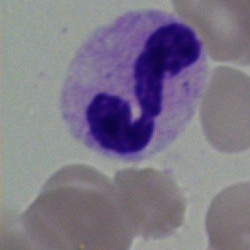

Q: What type of cell is this?
A: A polymorphonuclear neutrophil.